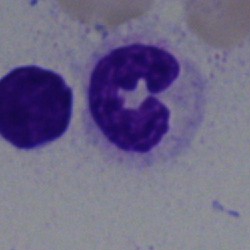Showing a polymorphonuclear neutrophil.